Bone marrow aspirate smear
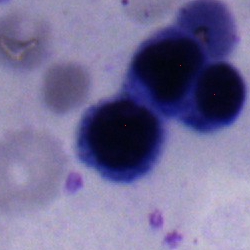

The classification is erythroblast.